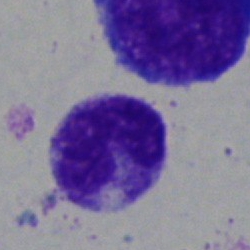 This is a band neutrophil.